Bone marrow aspirate smear · 250 by 250 pixels · MGG-stained — 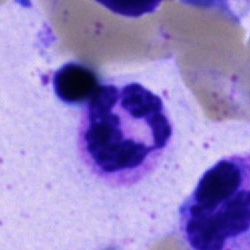
Morphological class — neutrophil (segmented).